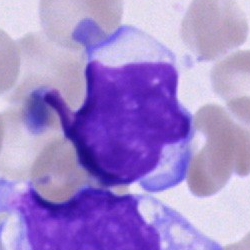
The cell shown is a lymphocyte.